Image size 250×250. Bone marrow smear — 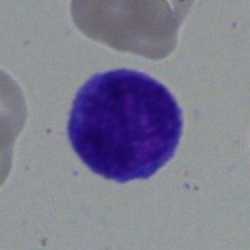Impression — monocyte.